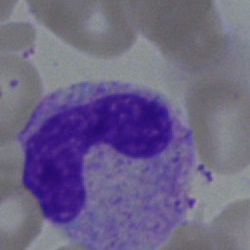A band-form neutrophil.